Brightfield microscopy, 40× oil immersion · bone marrow aspirate smear · 250×250 px
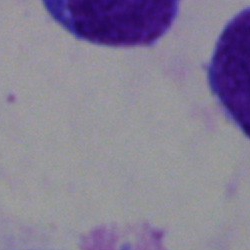
{"cell_type": "artefact"}